Bone marrow aspirate smear: 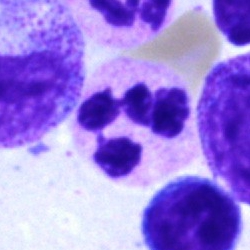Specimen: bone marrow aspirate smear.
Cell: segmented neutrophil.
Lineage: myeloid.